250×250 · bone marrow aspirate smear.
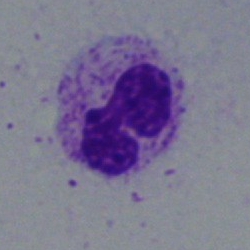
The cell shown is a neutrophil (segmented).